Bone marrow smear.
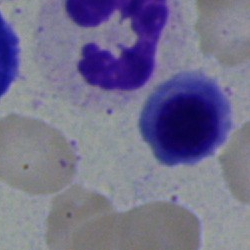 The cell shown is an erythroblast.